Bone marrow smear: 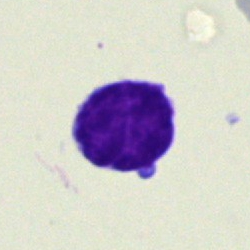Specimen: bone marrow smear.
Classification: lymphocyte.
Lineage: lymphoid.